Pappenheim-stained; cropped around one cell; bone marrow smear — 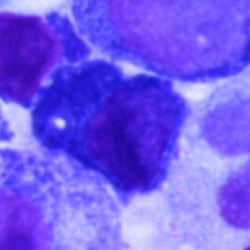

Showing a plasma cell.